May-Grünwald-Giemsa/Pappenheim stain; bone marrow smear.
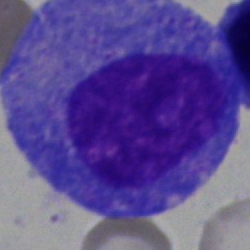Cell at the center identified as a progranulocyte.